Bone marrow smear
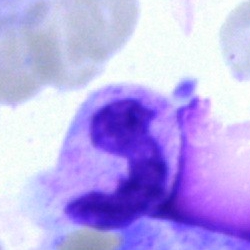The classification is polymorphonuclear neutrophil.